Bone marrow aspirate smear · brightfield microscopy, 40× oil immersion · single-cell crop.
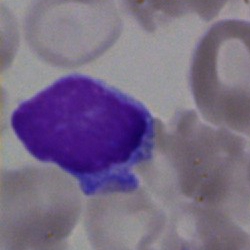

{"cell_type": "lymphocyte", "lineage": "lymphoid"}